Brightfield microscopy, 40× oil immersion · bone marrow aspirate smear · cell of interest centered in the field — 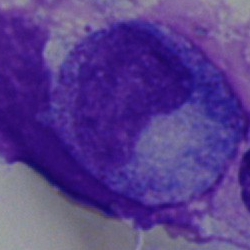 Specimen: bone marrow aspirate smear.
Cell: progranulocyte.